400×400 · peripheral blood smear
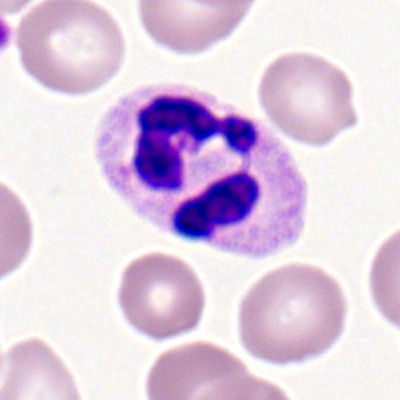

{"cell_type": "polymorphonuclear neutrophil"}